Bone marrow aspirate smear · field centered on one cell: 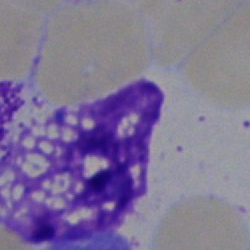 Morphological class: artefact.